Bone marrow aspirate smear — 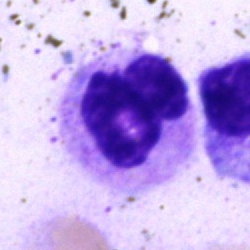
The cell shown is a polymorphonuclear neutrophil.